Bone marrow smear; image size 250×250:
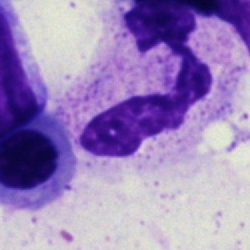{"cell_type": "segmented neutrophil", "lineage": "myeloid"}